Bone marrow smear
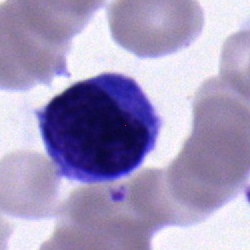 Classification — monocyte.